Peripheral blood film:
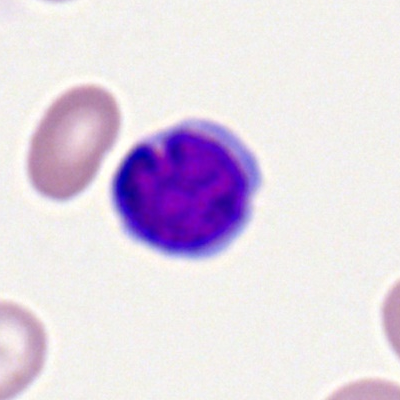
Cell — typical lymphocyte.